Bone marrow smear.
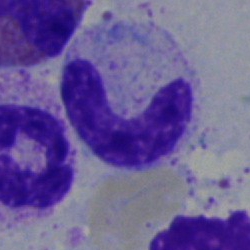
Classification — stab cell.